Bone marrow aspirate smear · brightfield, 40× oil-immersion objective — 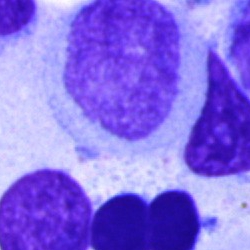Morphology — artefact.